May-Grünwald-Giemsa stain · bone marrow smear.
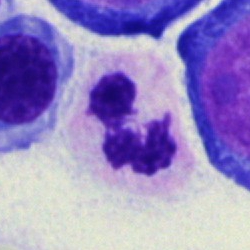Showing a neutrophil (segmented).